Bone marrow smear.
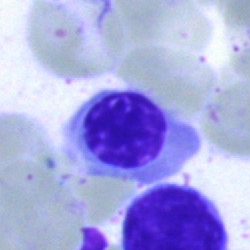Q: What is shown here?
A: This is an erythroblast.